250 by 250 pixels · Pappenheim-stained · bone marrow aspirate smear — 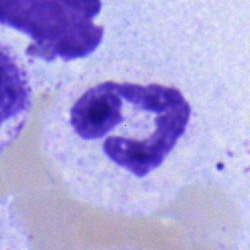Cell at the center identified as a neutrophil (segmented).